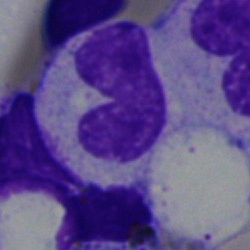 A neutrophil (band) on a bone marrow smear.